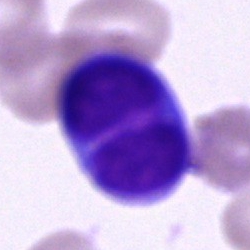
Cell = blast cell.